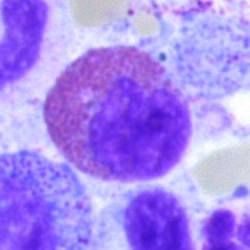Cell type: eosinophil.